250 by 250 pixels. Cropped around one cell. Bone marrow smear: 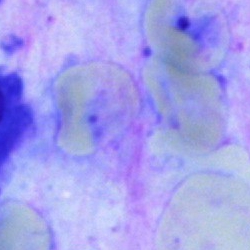

This is an artefact.